Peripheral blood smear:
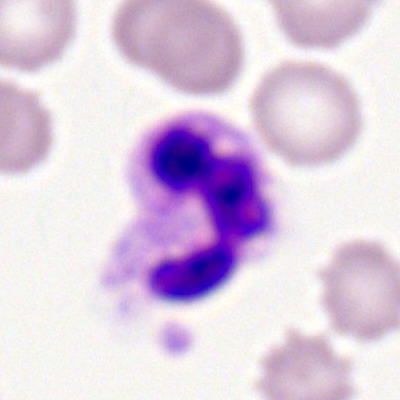
Specimen: peripheral blood smear.
Morphological class: segmented neutrophil.
Lineage: myeloid.